Bone marrow aspirate smear · 40× oil immersion.
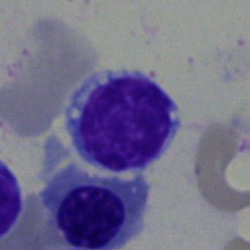

A plasma cell.